Bone marrow smear.
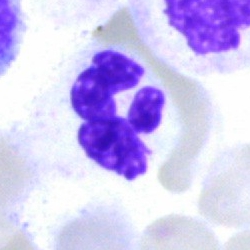
Specimen: bone marrow aspirate smear.
Cell: neutrophil (segmented).